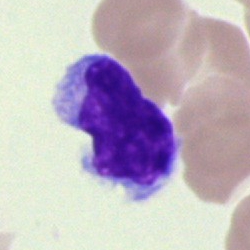 Lymphocyte.